Bone marrow smear. Brightfield, 40× oil-immersion objective:
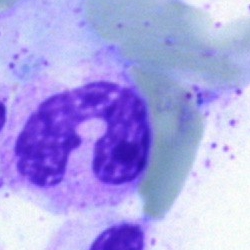{"cell_type": "segmented neutrophil"}